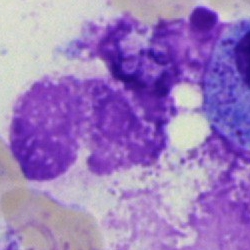

Cell = artefact.